250 by 250 pixels · bone marrow aspirate smear
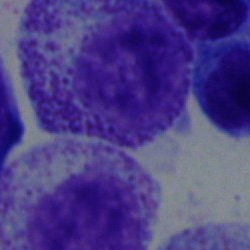

Cell at the center identified as a myelocyte.